250×250 px. Brightfield microscopy, 40× oil immersion. Bone marrow smear.
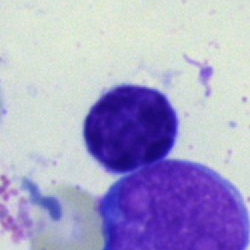 The cell shown is a lymphocyte.